Bone marrow smear · image size 250×250.
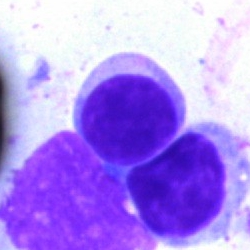
Cell = lymphocyte.